Brightfield, 40× oil-immersion objective · bone marrow aspirate smear:
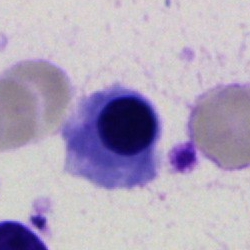Nucleated red cell.